Bone marrow aspirate smear · May-Grünwald-Giemsa stain — 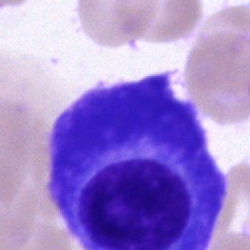 Morphology — plasmacyte.